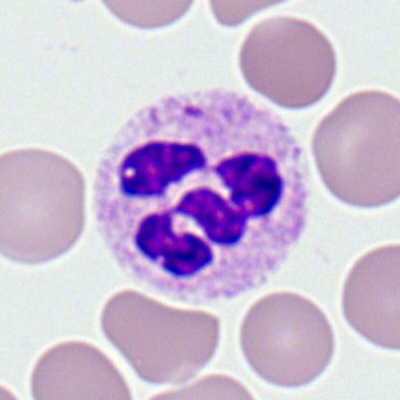Morphological class = neutrophil (segmented).